Bone marrow smear:
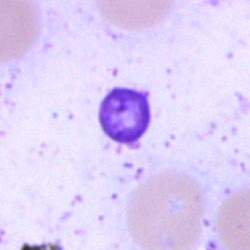
Cell at the center identified as an artifact.